Bone marrow smear.
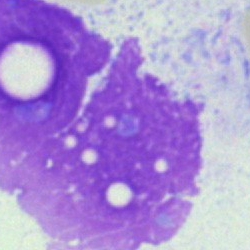

Cell type — artifact.